Peripheral blood film — 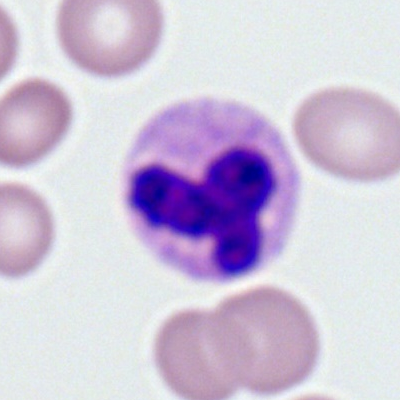
Polymorphonuclear neutrophil.